Bone marrow smear; 250 by 250 pixels; field centered on one cell.
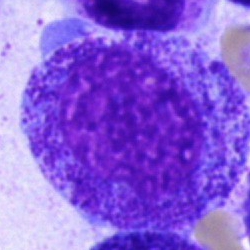 The morphological class is promyelocyte.